Bone marrow smear; May-Grünwald-Giemsa stain; cropped around one cell: 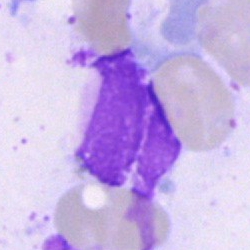Cell at the center identified as an artifact.